May Grünwald-Giemsa stain. Peripheral blood smear: 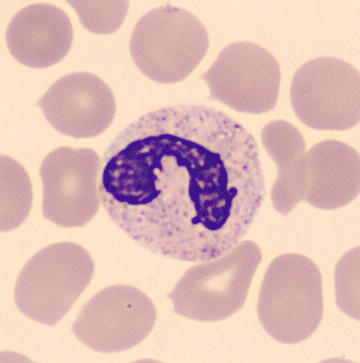
Identified as a polymorphonuclear neutrophil.